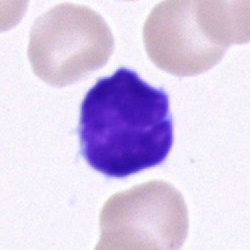Q: What type of cell is this?
A: A lymphocyte.